Bone marrow smear
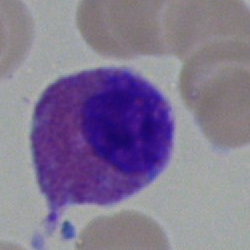The cell shown is an eosinophil.